MGG-stained; bone marrow smear:
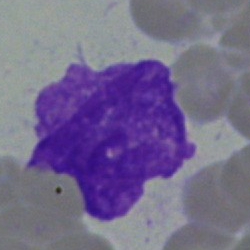
Impression → artefact.